Bone marrow smear. Cell of interest centered in the field. 40× objective, oil immersion
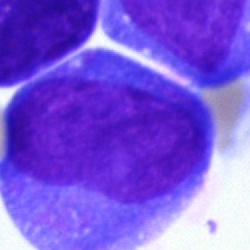
Morphology consistent with a blast cell.